250×250 px. Bone marrow aspirate smear. May-Grünwald-Giemsa stain — 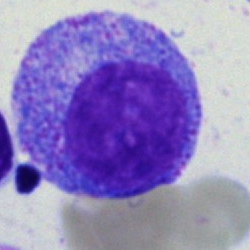Showing a proerythroblast.